MGG-stained · bone marrow smear · brightfield microscopy, 40× oil immersion — 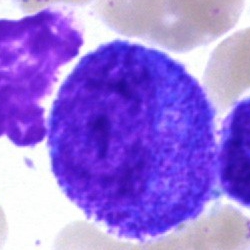Morphology — promyelocyte.